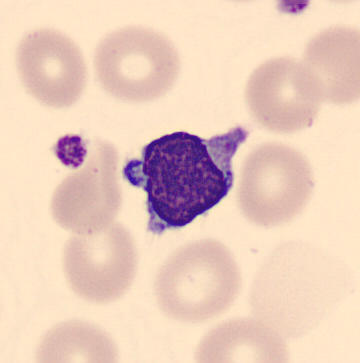

The cell shown is a lymphocyte.

Peripheral blood smear.